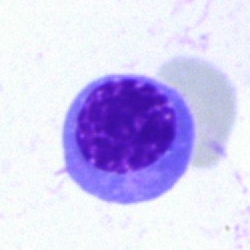 Cell = erythroblast.